Bone marrow aspirate smear: 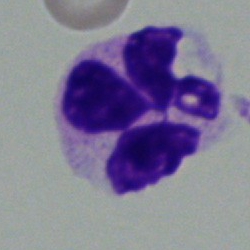 Specimen: bone marrow smear.
Classification: segmented neutrophil.